Bone marrow smear:
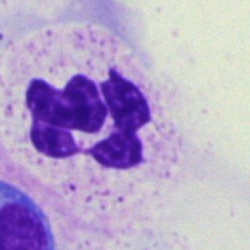Morphological class: polymorphonuclear neutrophil.